Bone marrow smear
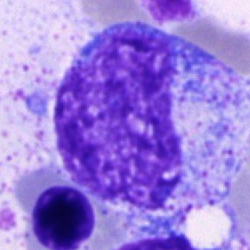
Cell at the center identified as a promyelocyte.